Bone marrow aspirate smear: 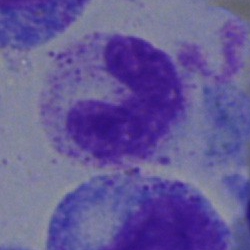The cell shown is a neutrophil (band).